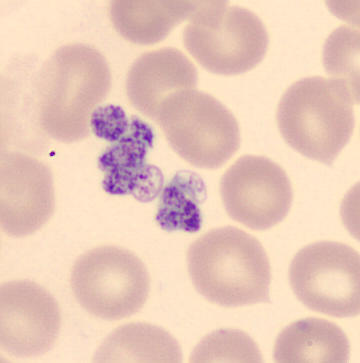 Morphology — platelet.

Image: 360×363 px; peripheral blood film.